250 by 250 pixels; bone marrow aspirate smear; field centered on one cell — 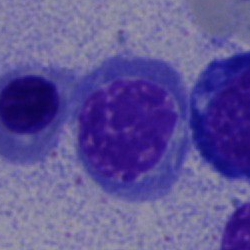
Specimen: bone marrow smear.
Cell type: erythroblast.